Bone marrow aspirate smear — 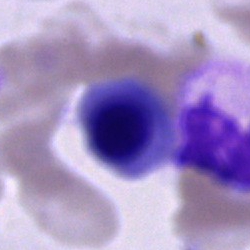
Q: What is the morphological classification of this cell?
A: It is a nucleated red cell.